Bone marrow smear · cropped around one cell · brightfield, 40× oil-immersion objective:
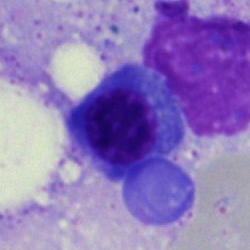 Specimen: bone marrow aspirate smear.
Cell type: nucleated red blood cell.
Lineage: erythroid.